Bone marrow smear — 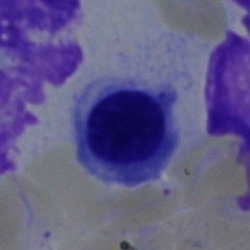 Specimen: bone marrow smear.
Morphological class: erythroblast.
Lineage: erythroid.